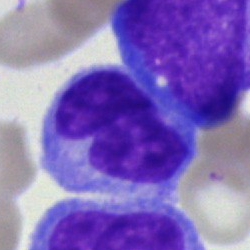

Bone marrow smear showing a monocyte.